Bone marrow smear; 250 by 250 pixels: 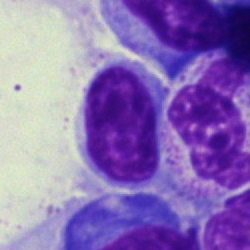
Classification — lymphocyte.